Bone marrow smear — 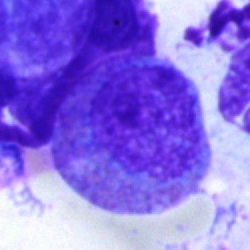
Showing an eosinophilic granulocyte.